Bone marrow aspirate smear; brightfield microscopy, 40× oil immersion: 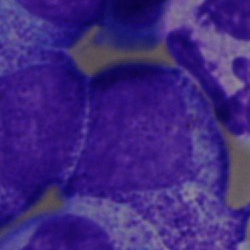 Morphological class — myelocyte.